Peripheral blood smear:
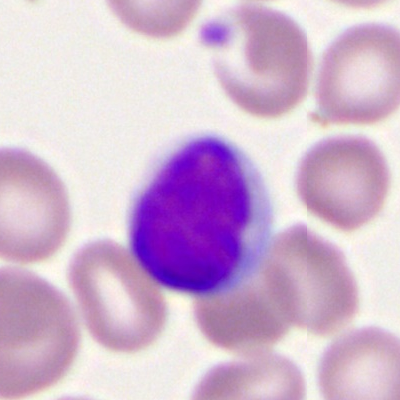 Specimen: peripheral blood film.
Morphological class: lymphocyte.
Lineage: lymphoid.